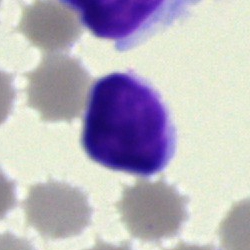

A lymphocyte.